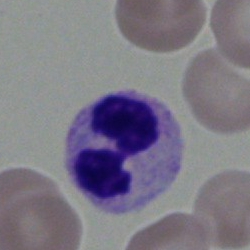
A segmented neutrophil.